Bone marrow smear · cropped around one cell · brightfield microscopy, 40× oil immersion.
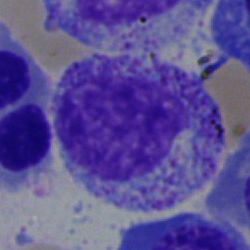
{"cell_type": "myelocyte", "lineage": "myeloid"}